Bone marrow smear
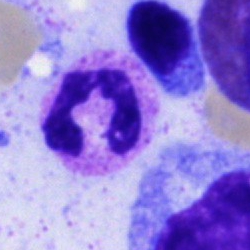

Specimen: bone marrow smear.
Morphological class: neutrophil (segmented).
Lineage: myeloid.